100× oil immersion, 14.14 px/µm; peripheral blood film:
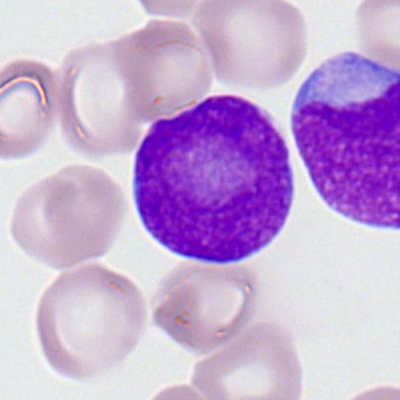 Morphological class = myeloid blast.